250×250; bone marrow smear; May-Grünwald-Giemsa/Pappenheim stain: 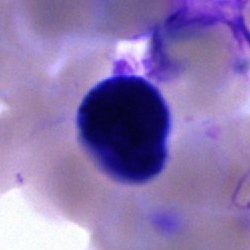

{"cell_type": "artifact"}